Bone marrow aspirate smear — 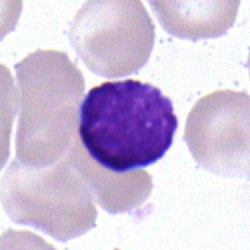

Specimen: bone marrow aspirate smear.
Cell type: lymphocyte.
Lineage: lymphoid.